Bone marrow aspirate smear
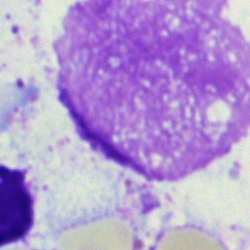 The cell shown is an artifact.